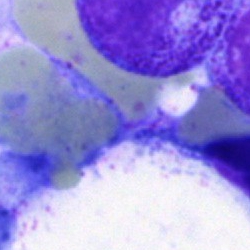Specimen: bone marrow smear.
Cell type: artifact.